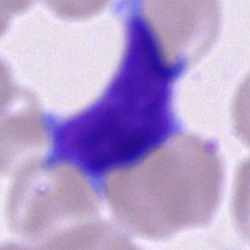
Morphology consistent with an artifact.